Bone marrow smear · cropped around one cell: 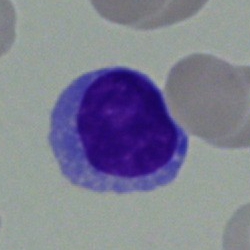

Lymphocyte.